Bone marrow smear
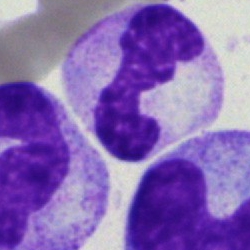

Segmented neutrophil.